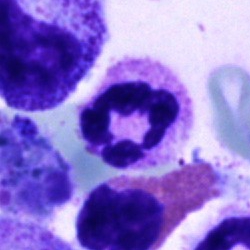Segmented neutrophil.